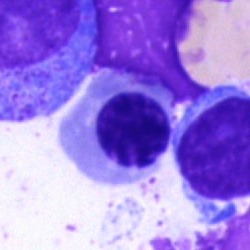

Cell type — normoblast.